Bone marrow aspirate smear; MGG-stained: 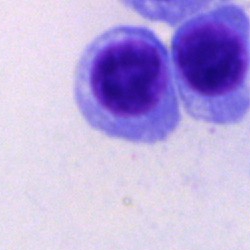Q: Identify the cell.
A: This is a nucleated red blood cell.